250×250 px; bone marrow aspirate smear: 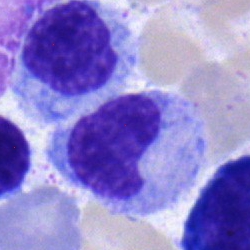Metamyelocyte.